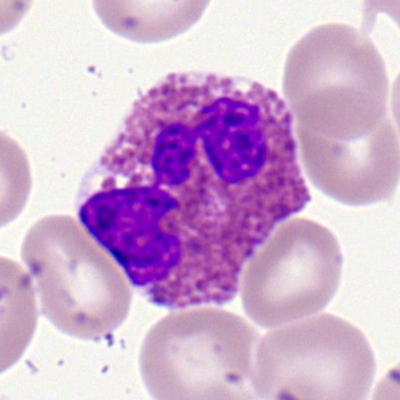Morphology → eosinophil.